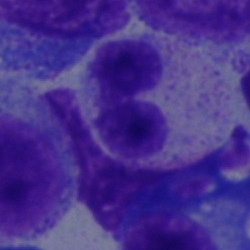

Specimen: bone marrow smear.
Cell: segmented neutrophil.